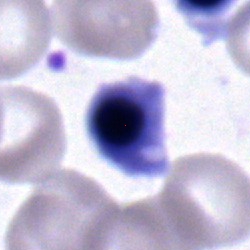
The morphological class is erythroblast.